Brightfield, 100× oil-immersion objective; field centered on one cell; peripheral blood film: 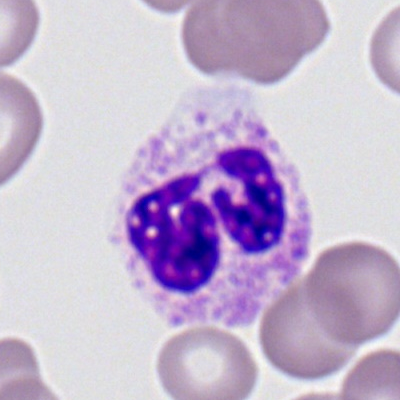 Cell at the center identified as a segmented neutrophil.